Bone marrow aspirate smear: 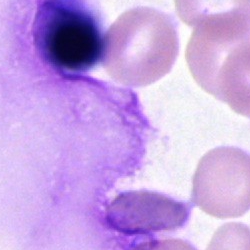
Artifact.